Bone marrow aspirate smear — 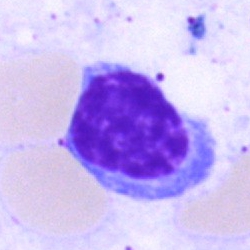 Impression → lymphocyte.